Image size 250×250; bone marrow aspirate smear.
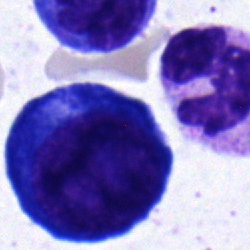 The cell shown is a pronormoblast.